Bone marrow smear — 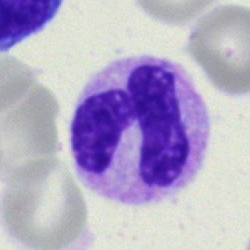
Cell: stab cell.